Bone marrow aspirate smear — 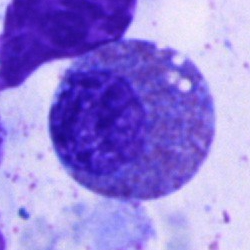
Morphology consistent with an eosinophilic granulocyte.